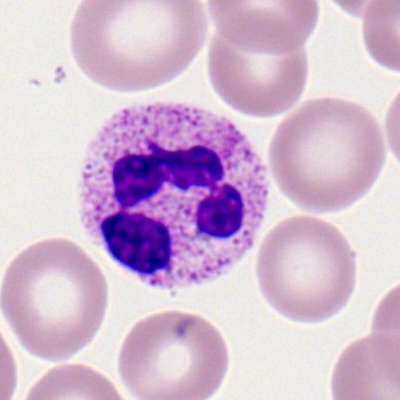

Specimen: peripheral blood smear.
Cell: segmented neutrophil.
Lineage: myeloid.